Bone marrow aspirate smear. 250 by 250 pixels — 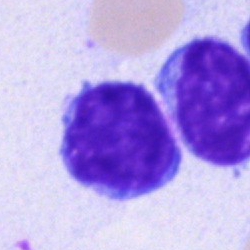

Morphology consistent with a lymphocyte.